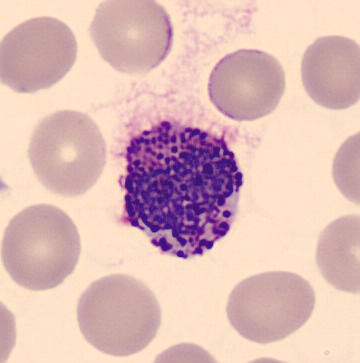
Acquisition: Peripheral blood smear.

Showing a basophil.